Cell of interest centered in the field. Bone marrow aspirate smear. 250×250 px.
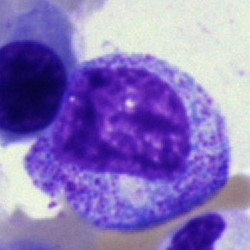Cell: myelocyte.